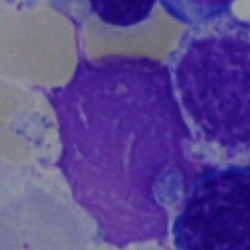
The classification is artefact.